Single-cell crop · bone marrow aspirate smear: 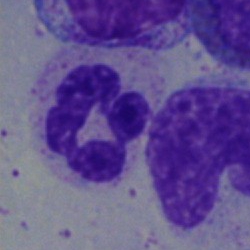 Cell at the center identified as a polymorphonuclear neutrophil.